Bone marrow aspirate smear: 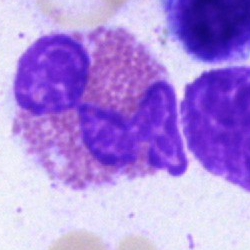 Morphological class — eosinophilic granulocyte.